Bone marrow smear; brightfield, 40× oil-immersion objective.
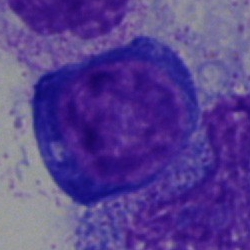Q: Which cell type is shown here?
A: This is a proerythroblast.